Bone marrow smear. 250×250 — 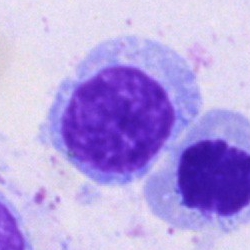 Q: Identify the cell.
A: It is a lymphocyte.